Bone marrow smear.
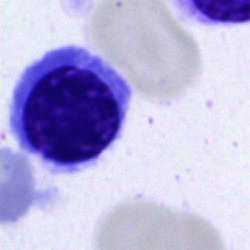Cell at the center identified as an erythroblast.